Bone marrow smear — 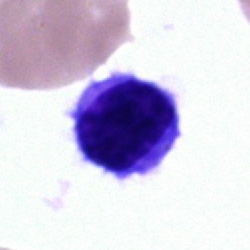Q: Which cell type is shown here?
A: This is a lymphocyte.